Bone marrow smear; Pappenheim-stained; brightfield, 40× oil-immersion objective.
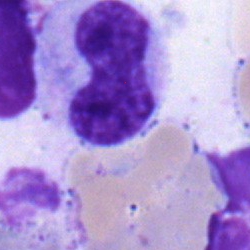
Cell type = band-form neutrophil.